Bone marrow smear
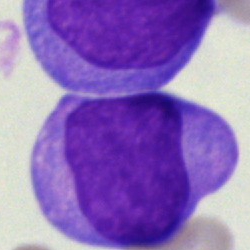A blast.